Peripheral blood film:
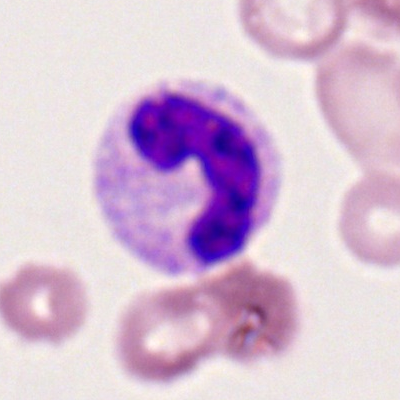{"cell_type": "segmented neutrophil", "lineage": "myeloid"}